Bone marrow smear
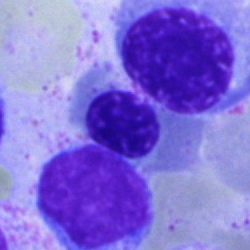 {"cell_type": "normoblast"}